Bone marrow smear: 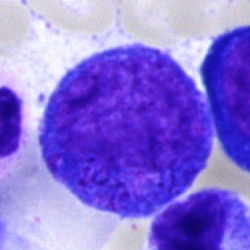 Impression → progranulocyte.